Bone marrow aspirate smear: 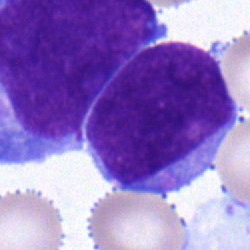
Cell type — blast cell.